Bone marrow smear
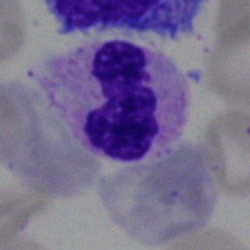 The cell is neutrophil (segmented).